Bone marrow smear: 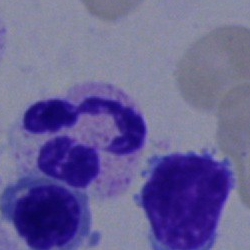

Cell: polymorphonuclear neutrophil.